Bone marrow aspirate smear
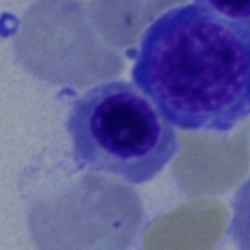Cell — normoblast.